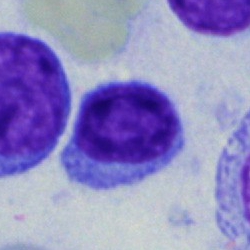 Specimen: bone marrow smear.
Cell type: lymphocyte.